Cropped around one cell · bone marrow smear:
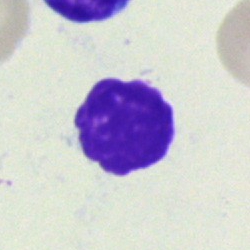Cell at the center identified as an artifact.